Field centered on one cell; bone marrow aspirate smear — 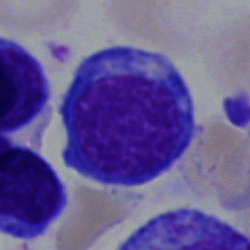 {"cell_type": "normoblast"}